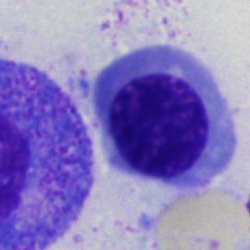
Single-cell crop from a bone marrow smear: erythroblast.